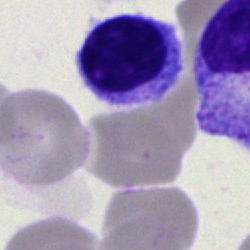
Specimen: bone marrow aspirate smear.
Morphological class: lymphocyte.
Lineage: lymphoid.